Bone marrow smear.
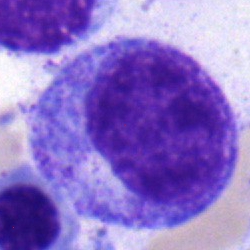 This is a progranulocyte.